Single-cell crop; bone marrow smear — 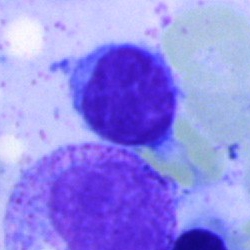
Showing a lymphocyte.